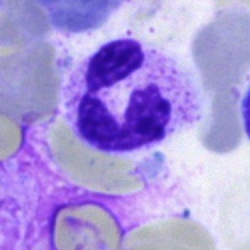
Classification — segmented neutrophil.